Field centered on one cell. Image size 250×250. Bone marrow smear — 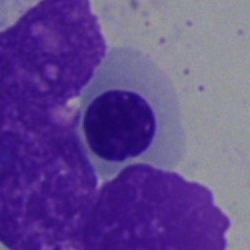
Morphology → erythroblast.